Bone marrow smear; May-Grünwald-Giemsa/Pappenheim stain: 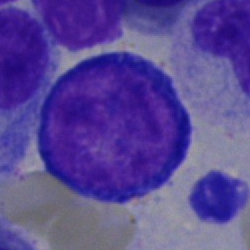
This is a proerythroblast.